Bone marrow aspirate smear
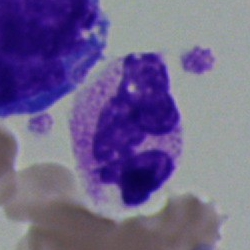

Q: What type of cell is this?
A: A polymorphonuclear neutrophil.